Bone marrow smear: 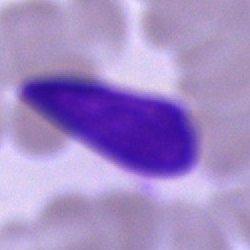 Morphology → unidentifiable cell.